Bone marrow aspirate smear:
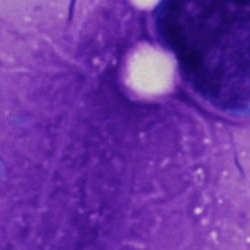

An artifact.